Bone marrow smear — 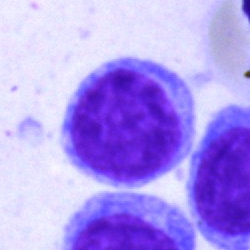
Showing a lymphocyte.